Bone marrow aspirate smear:
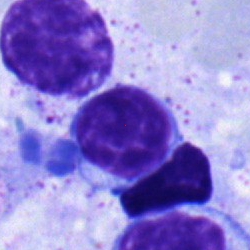
{"cell_type": "lymphocyte", "lineage": "lymphoid"}